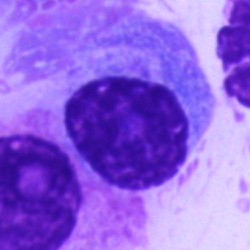 {"cell_type": "plasmacyte", "lineage": "lymphoid"}